Bone marrow aspirate smear · 40× objective, oil immersion:
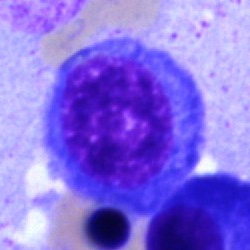

Specimen: bone marrow smear.
Cell type: plasma cell.